Bone marrow aspirate smear — 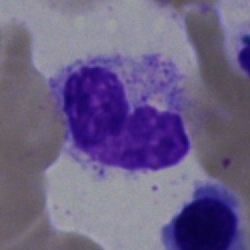

Cell type: neutrophil (band).